Bone marrow aspirate smear: 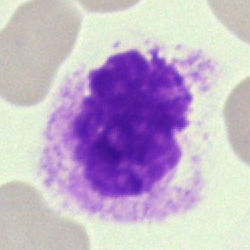 Morphology consistent with an unidentifiable cell.